Bone marrow aspirate smear
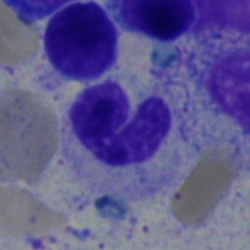
Cell: band-form neutrophil.